Bone marrow aspirate smear.
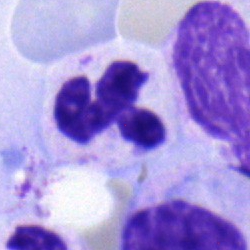 Impression → neutrophil (segmented).